Brightfield, 100× oil-immersion objective; peripheral blood film; Romanowsky-stained
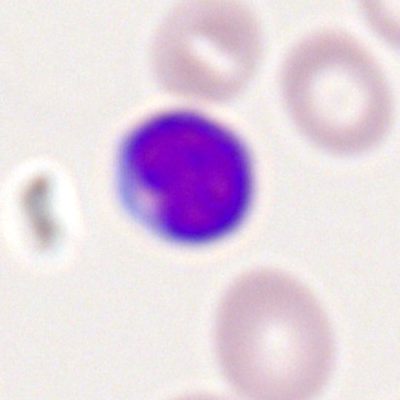

Q: What cell is this?
A: A lymphocyte.